Bone marrow aspirate smear.
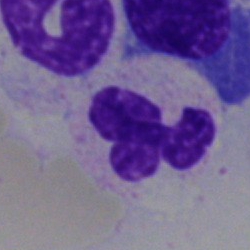
Q: Which cell type is shown here?
A: A segmented neutrophil.